Bone marrow smear — 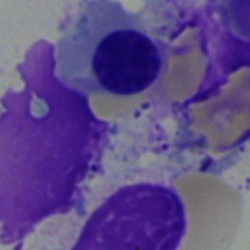Morphology consistent with a normoblast.